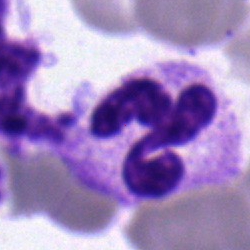The classification is polymorphonuclear neutrophil.